Bone marrow aspirate smear — 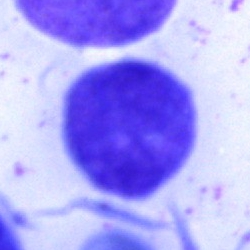 Showing an unidentifiable cell.